Image size 250×250; bone marrow aspirate smear
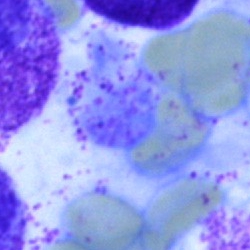Q: What is shown here?
A: Artefact.